250×250. Bone marrow smear — 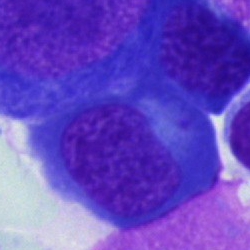Cell: normoblast.